Bone marrow aspirate smear · cropped around one cell:
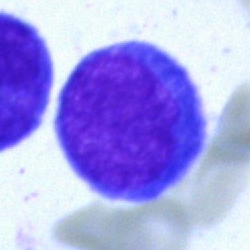 The cell shown is a blast.